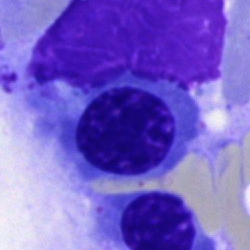
Specimen: bone marrow smear.
Morphological class: nucleated red blood cell.
Lineage: erythroid.